Bone marrow smear · cell of interest centered in the field: 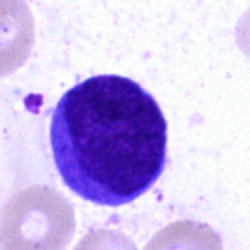 Showing a blast.